Bone marrow aspirate smear:
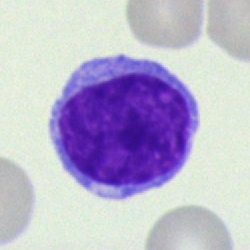 Lymphocyte.